Bone marrow smear.
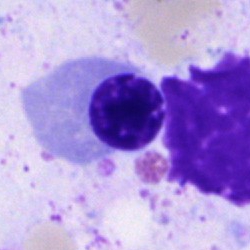

Cell type = erythroblast.